Bone marrow aspirate smear — 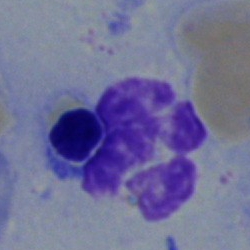
Morphological class = polymorphonuclear neutrophil.